Bone marrow smear:
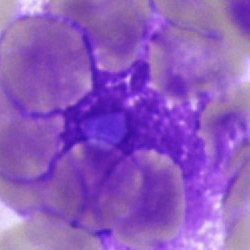

Specimen: bone marrow smear.
Cell type: artifact.